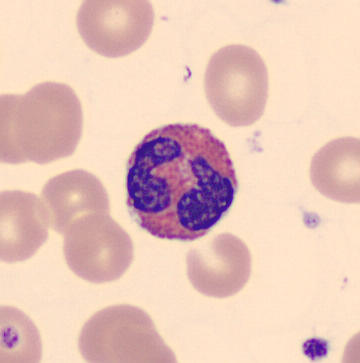

Image: 360 by 363 pixels. CellaVision DM96 digital cell image. Peripheral blood film.
Identified as an eosinophilic granulocyte.